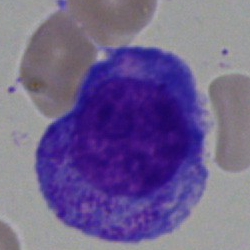A progranulocyte.